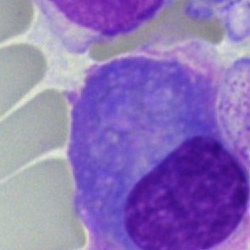
Specimen: bone marrow smear.
Morphological class: plasmacyte.
Lineage: lymphoid.